Bone marrow aspirate smear.
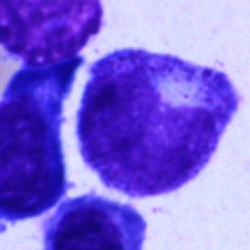
Morphology consistent with a promyelocyte.